Field centered on one cell. 400×400. Peripheral blood film.
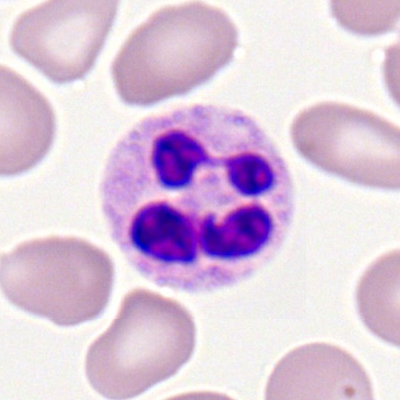 Morphology — neutrophil (segmented).